May-Grünwald-Giemsa stain. Bone marrow aspirate smear
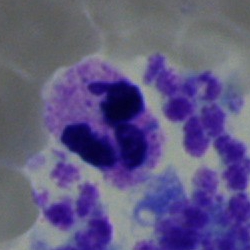

The cell shown is a polymorphonuclear neutrophil.